Peripheral blood film
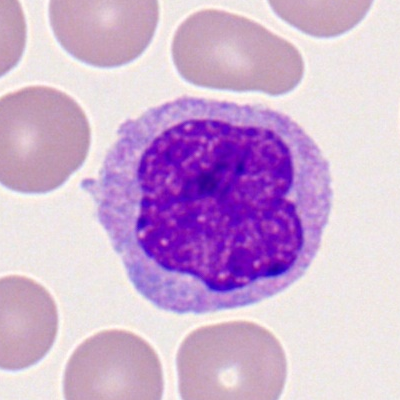
Q: What type of cell is this?
A: Monocyte.